Bone marrow smear
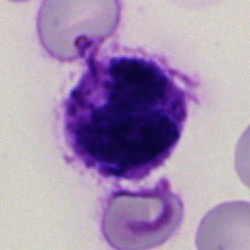 Q: What cell is this?
A: A basophilic granulocyte.